Peripheral blood smear: 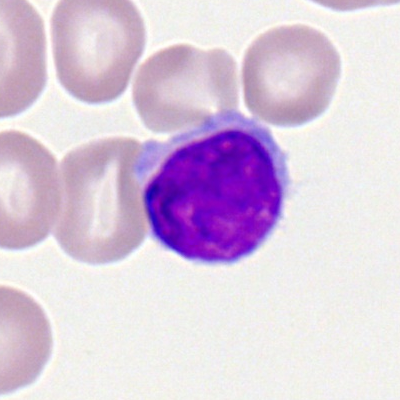
Morphology consistent with a lymphocyte.